Bone marrow aspirate smear · field centered on one cell · May-Grünwald-Giemsa/Pappenheim stain: 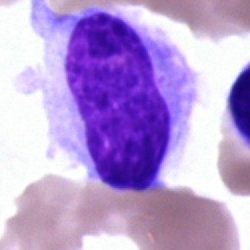 Specimen: bone marrow smear.
Cell: hairy cell.
Lineage: lymphoid.